Bone marrow aspirate smear:
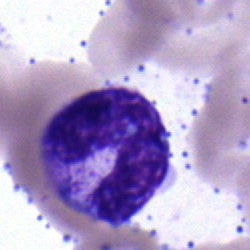
Impression → stab cell.